Bone marrow aspirate smear · Pappenheim-stained.
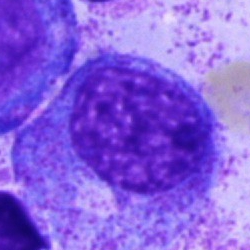
Q: Which cell type is shown here?
A: It is a promyelocyte.